Bone marrow aspirate smear.
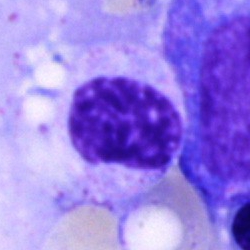 The cell is artefact.